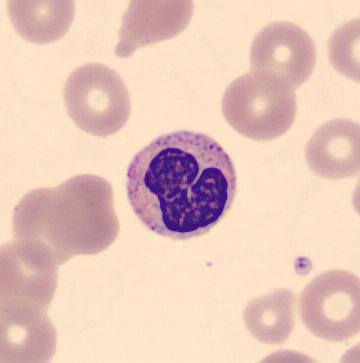
This is a band neutrophil.